Bone marrow aspirate smear. May-Grünwald-Giemsa/Pappenheim stain: 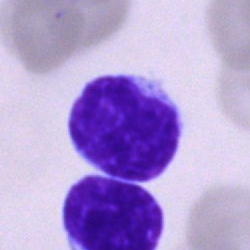

The cell shown is a lymphocyte.